250×250 · bone marrow smear
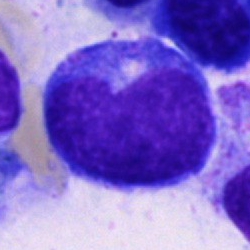
Cell = progranulocyte.